Bone marrow smear — 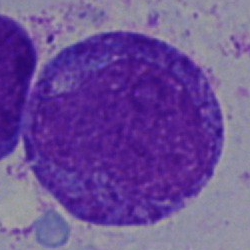
Q: What cell is this?
A: This is a progranulocyte.